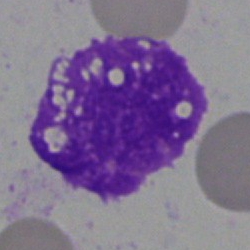
{"cell_type": "artefact"}